Bone marrow aspirate smear:
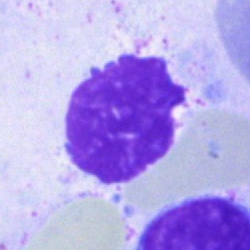

Classification = artifact.